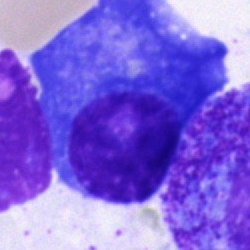This is a plasmacyte.